Bone marrow smear.
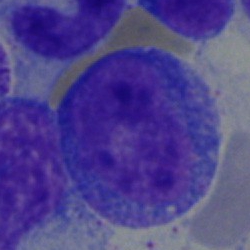

Classification = progranulocyte.